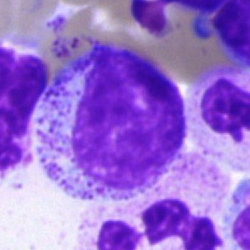

Bone marrow aspirate smear, cell at the center — myelocyte.